Bone marrow aspirate smear — 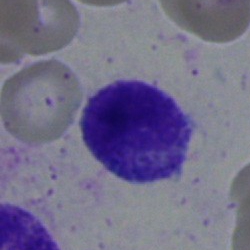Q: Identify the cell.
A: Lymphocyte.